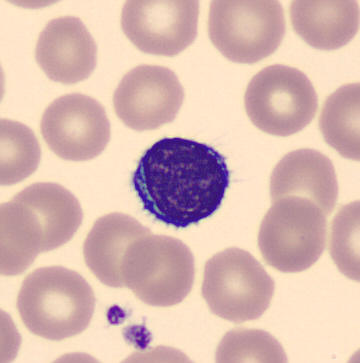

Q: Identify the cell.
A: A lymphocyte. Peripheral blood film.